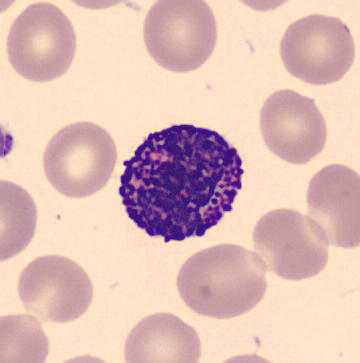
Morphology — basophilic granulocyte.